Bone marrow smear — 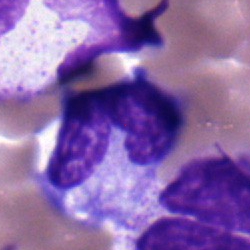 Cell at the center identified as a segmented neutrophil.